250×250 px; bone marrow smear.
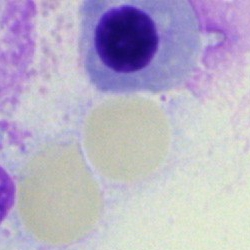Specimen: bone marrow smear.
Cell type: normoblast.